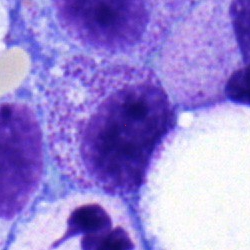
The classification is myelocyte.